Bone marrow smear
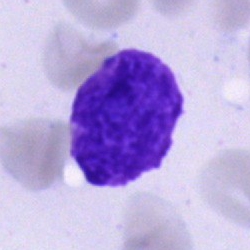Q: What is shown here?
A: Artefact.